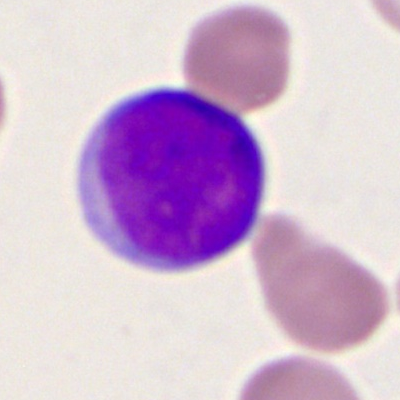Cell at the center identified as a myeloid blast.